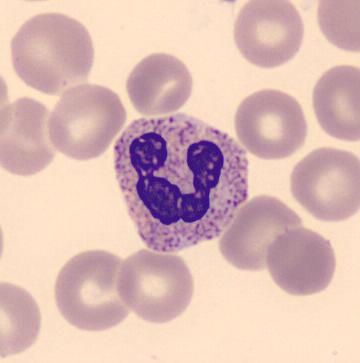

Q: Identify the cell.
A: It is a polymorphonuclear neutrophil.